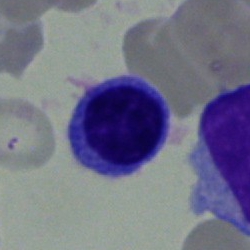

Bone marrow aspirate smear, cell at the center — lymphocyte.